Brightfield, 40× oil-immersion objective. Bone marrow smear. May-Grünwald-Giemsa stain: 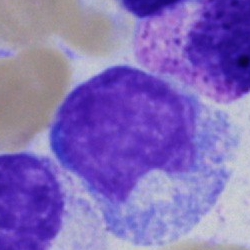The cell is promyelocyte.